Bone marrow smear; MGG-stained
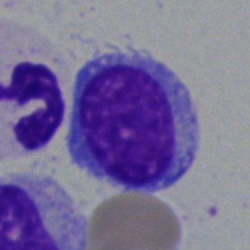 The morphological class is lymphocyte.